Bone marrow smear — 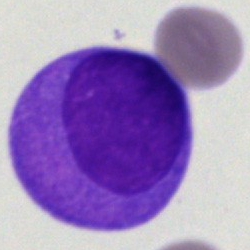
Q: What type of cell is this?
A: Blast cell.